Bone marrow smear:
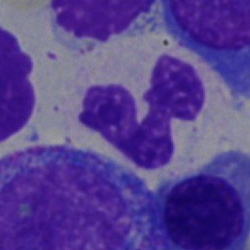
Morphological class — polymorphonuclear neutrophil.